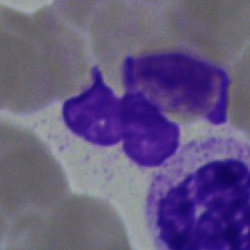

The cell shown is a segmented neutrophil.